250×250 px; bone marrow smear: 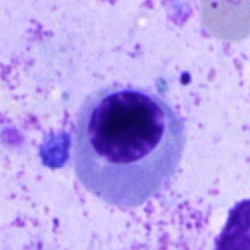 The cell shown is a normoblast.